Image size 250×250 · MGG-stained · bone marrow aspirate smear: 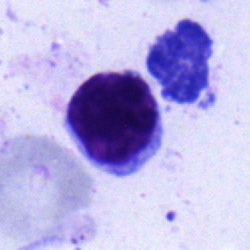 Classification — lymphocyte.